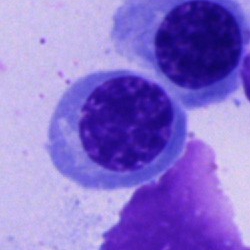Specimen: bone marrow smear.
Morphological class: nucleated red cell.
Lineage: erythroid.